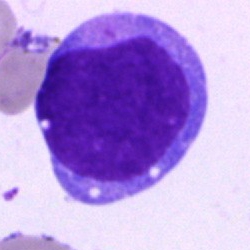
Morphology → blast.